Bone marrow smear.
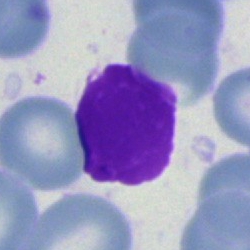
Q: What is shown here?
A: It is an artefact.